Bone marrow smear — 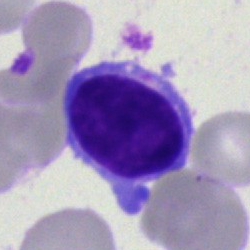 Showing a lymphocyte.